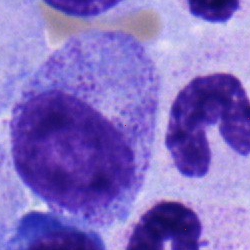Q: Which cell type is shown here?
A: A myelocyte.